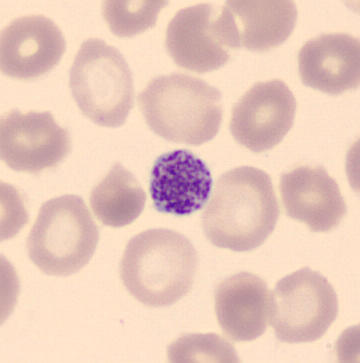
Morphological class = platelet.